400×400. Peripheral blood smear — 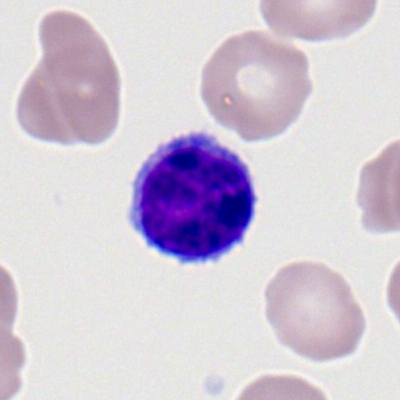Cell at the center identified as a typical lymphocyte.